Bone marrow smear: 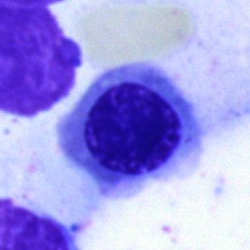 Nucleated red blood cell.